Bone marrow aspirate smear; 250×250 — 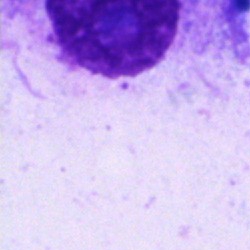
Q: What is shown here?
A: It is an artifact.